Bone marrow smear; single-cell crop; 40× objective, oil immersion: 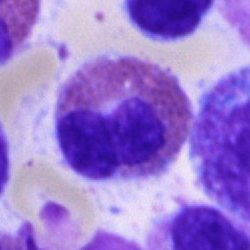

Eosinophil.